MGG-stained · bone marrow aspirate smear · 250×250 px: 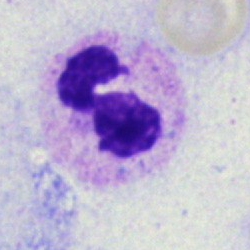
Q: What is shown here?
A: This is a polymorphonuclear neutrophil.